May-Grünwald-Giemsa stain. Bone marrow aspirate smear. Cropped around one cell
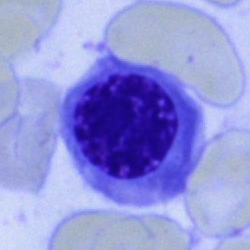 Specimen: bone marrow smear.
Cell type: nucleated red cell.
Lineage: erythroid.